Bone marrow aspirate smear · May-Grünwald-Giemsa/Pappenheim stain · brightfield microscopy, 40× oil immersion
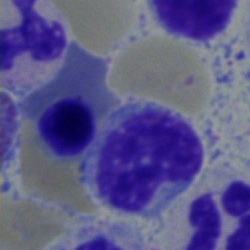 {"cell_type": "normoblast"}